Image size 250×250; single-cell crop; bone marrow aspirate smear
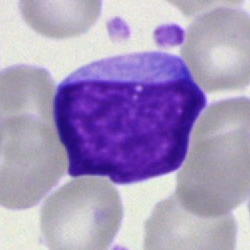

Specimen: bone marrow aspirate smear.
Classification: blast.